MGG-stained. Bone marrow smear — 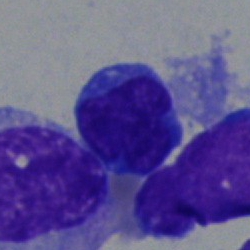
The cell is lymphocyte.